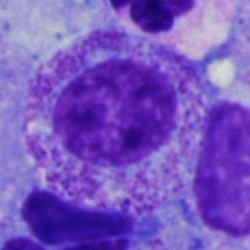 A myelocyte on a bone marrow smear.